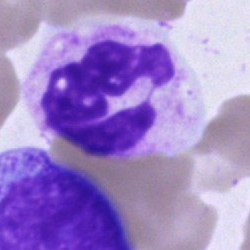
Single-cell crop from a bone marrow smear: polymorphonuclear neutrophil.